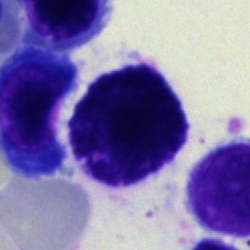

Cell type — artifact.